May-Grünwald-Giemsa-stained. CellaVision DM96. Peripheral blood smear — 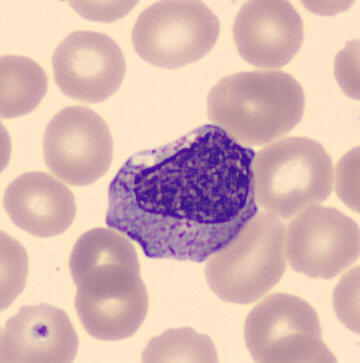

Cell type = myelocyte.